250×250 px · May-Grünwald-Giemsa stain · bone marrow smear: 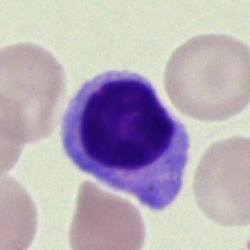 Morphology consistent with an erythroblast.